Bone marrow smear.
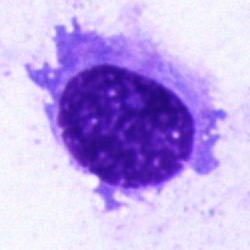The morphological class is plasmacyte.